Peripheral blood smear — 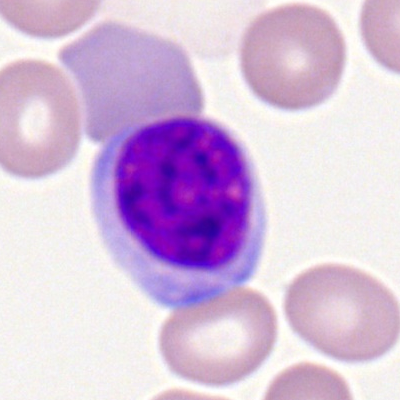 Showing a lymphocyte.